Bone marrow aspirate smear.
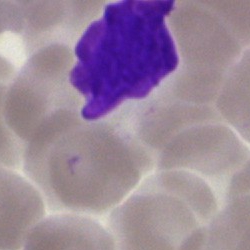

Showing an artefact.